Cropped around one cell · brightfield microscopy, 40× oil immersion · bone marrow smear:
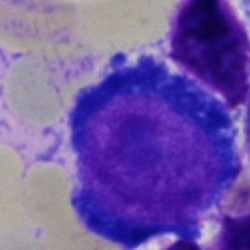 Specimen: bone marrow aspirate smear.
Cell: pronormoblast.
Lineage: erythroid.